Bone marrow smear. 40× oil immersion: 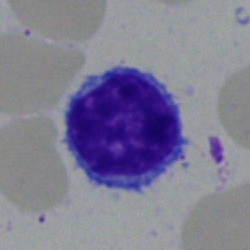

A lymphocyte.